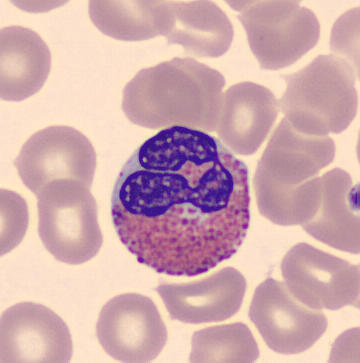
Peripheral blood smear. The cell type is eosinophil.